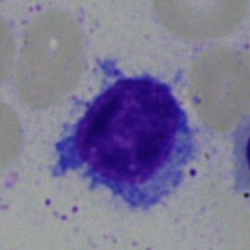 Q: What is the morphological classification of this cell?
A: Lymphocyte.